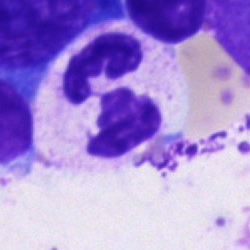 The morphological class is segmented neutrophil.